Bone marrow smear · brightfield, 40× oil-immersion objective · 250×250
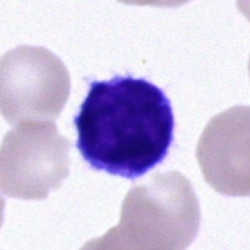Morphology → lymphocyte.